Field centered on one cell · peripheral blood smear.
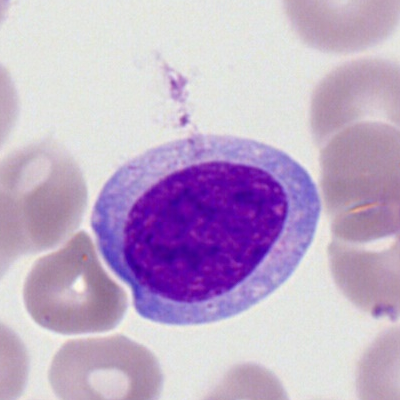Showing a myeloblast.